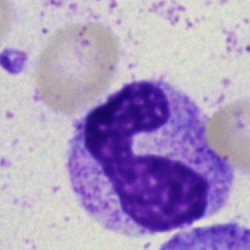 Morphology consistent with a segmented neutrophil.